Cropped around one cell; bone marrow smear
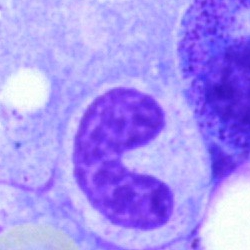

Cell type: stab cell.